Bone marrow smear: 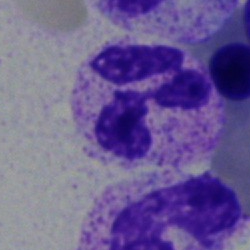Cell at the center identified as a polymorphonuclear neutrophil.